Bone marrow smear.
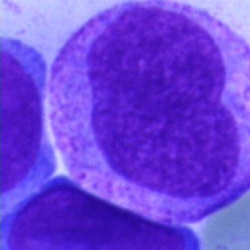
The cell is blast.